Bone marrow aspirate smear — 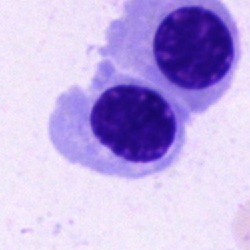
Normoblast.